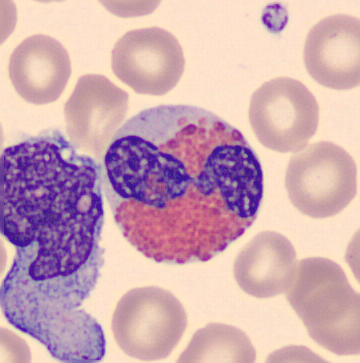
Specimen: peripheral blood film.
Cell: eosinophil.